Cell of interest centered in the field · bone marrow aspirate smear.
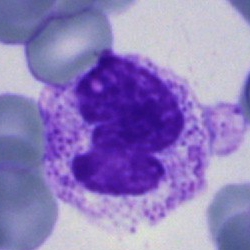{"cell_type": "segmented neutrophil", "lineage": "myeloid"}